Single-cell crop · bone marrow smear · MGG-stained:
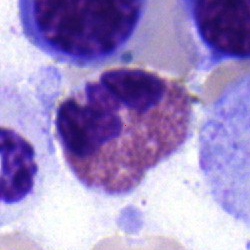Morphology → eosinophil.